Brightfield, 40× oil-immersion objective. Bone marrow aspirate smear.
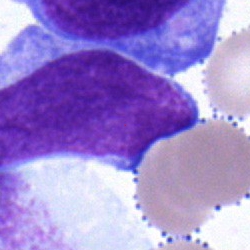 Showing a blast.